Bone marrow smear; image size 250×250: 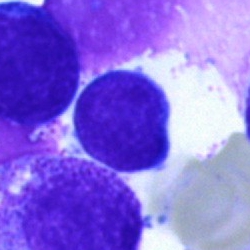
The cell type is lymphocyte.